Bone marrow smear · Pappenheim-stained
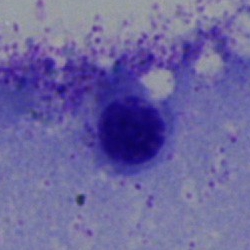Q: Which cell type is shown here?
A: It is a nucleated red cell.